Bone marrow aspirate smear:
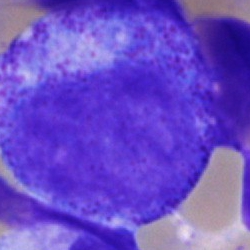Specimen: bone marrow aspirate smear.
Cell type: progranulocyte.
Lineage: myeloid.